Bone marrow aspirate smear — 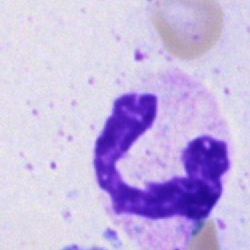
Polymorphonuclear neutrophil.